Bone marrow smear:
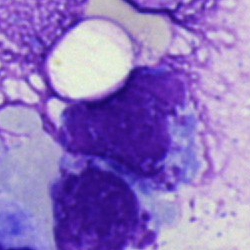 The morphological class is artefact.